Brightfield, 40× oil-immersion objective · field centered on one cell · bone marrow smear: 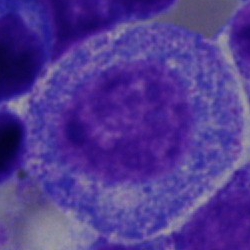 Morphology consistent with a promyelocyte.